Bone marrow smear.
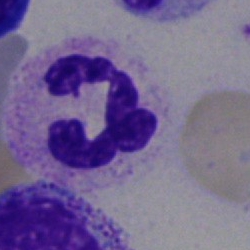

Q: What is the morphological classification of this cell?
A: A segmented neutrophil.